Bone marrow smear. 250×250. Pappenheim-stained: 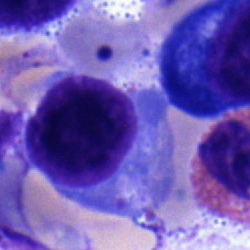
Q: Identify the cell.
A: It is a lymphocyte.